Image size 360×363. Peripheral blood smear. Imaged on a CellaVision DM96 analyser
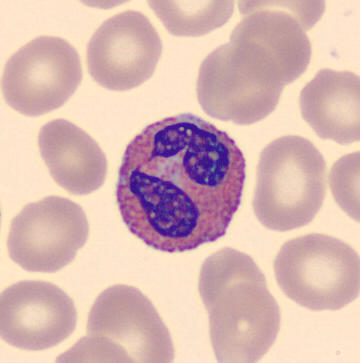
Morphology → eosinophil.